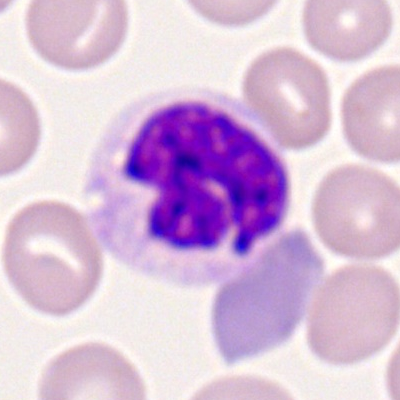

Peripheral blood film, cell at the center — polymorphonuclear neutrophil.